Bone marrow aspirate smear.
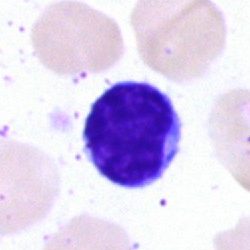 This is a lymphocyte.